Bone marrow smear: 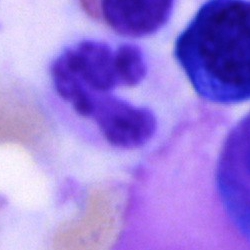The cell shown is a segmented neutrophil.